Bone marrow aspirate smear · 250 by 250 pixels: 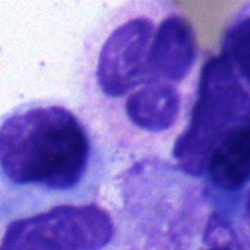 The cell shown is a neutrophil (segmented).